Bone marrow smear
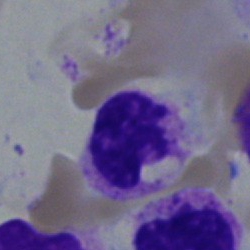Morphology → segmented neutrophil.